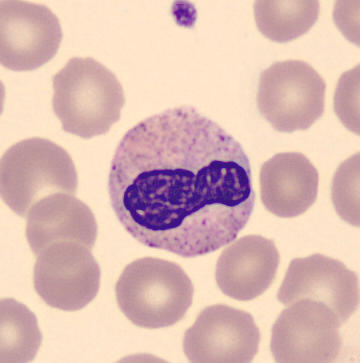
Peripheral blood smear showing a neutrophil (band).